Cropped around one cell · 40× objective, oil immersion · bone marrow aspirate smear: 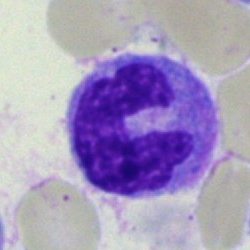

A monocyte.